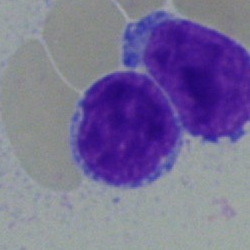

This is a blast cell.